250×250 px. Bone marrow aspirate smear:
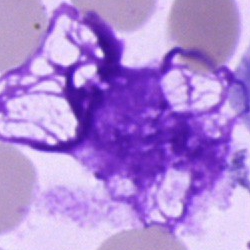
The cell shown is an artefact.